40× objective, oil immersion; bone marrow smear; cropped around one cell:
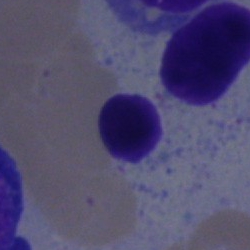
Classification = lymphocyte.